Bone marrow aspirate smear.
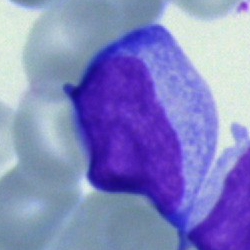The cell is lymphocyte (immature).